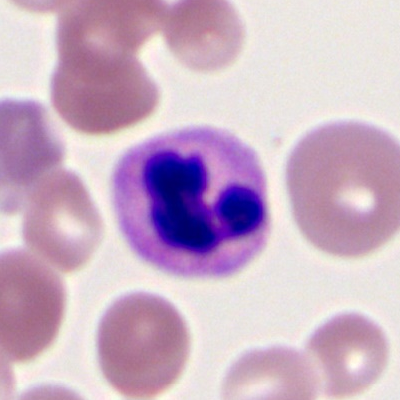Cell at the center identified as a segmented neutrophil.